Bone marrow smear · image size 250×250 — 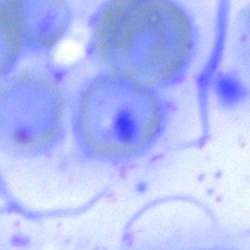

Q: What is shown here?
A: An artefact.